Bone marrow aspirate smear · 40× objective, oil immersion · field centered on one cell: 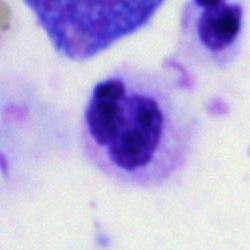 Cell at the center identified as a segmented neutrophil.